Bone marrow aspirate smear: 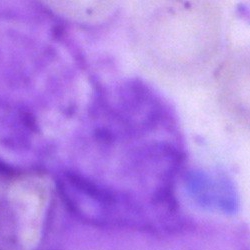 Morphological class — artifact.